Brightfield microscopy, 40× oil immersion · bone marrow smear · 250×250:
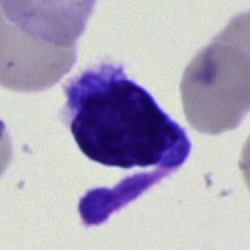 A lymphocyte.